360×363 px · peripheral blood film · single-cell crop.
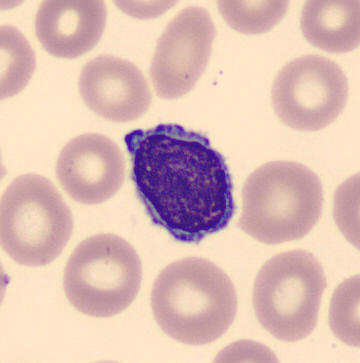A lymphocyte.